Field centered on one cell. Bone marrow smear
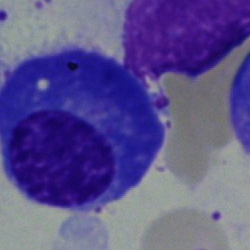

Specimen: bone marrow aspirate smear.
Cell type: plasma cell.